40× oil immersion; bone marrow aspirate smear:
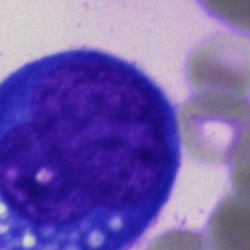
A blast.